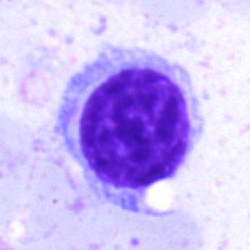
Cell = lymphocyte.